Bone marrow smear: 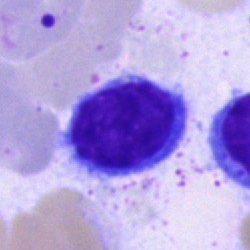 Cell type — lymphocyte.